Bone marrow smear.
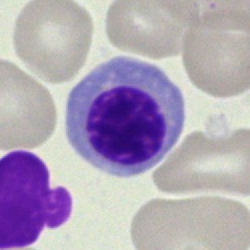

The cell shown is a normoblast.